Brightfield, 40× oil-immersion objective · MGG-stained · bone marrow aspirate smear.
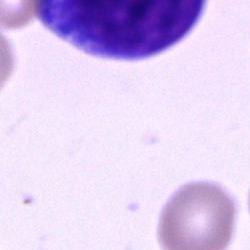Morphological class — unidentifiable cell.